Bone marrow smear: 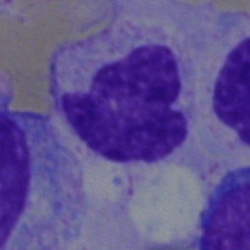{"cell_type": "artefact"}